Bone marrow aspirate smear — 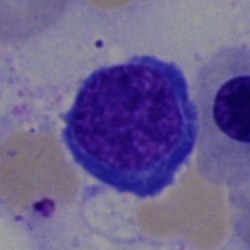Morphological class = erythroblast.